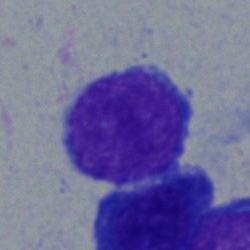Specimen: bone marrow aspirate smear.
Cell: lymphocyte.